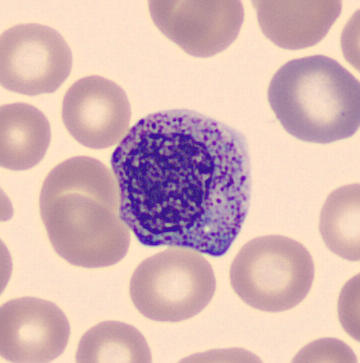Morphology → myelocyte.

Peripheral blood film · field centered on one cell.